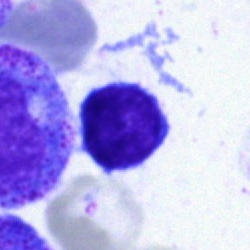The classification is lymphocyte.